May-Grünwald-Giemsa/Pappenheim stain · bone marrow aspirate smear · cell of interest centered in the field:
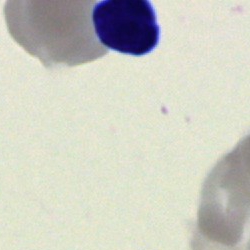Morphology consistent with a lymphocyte.